Bone marrow aspirate smear.
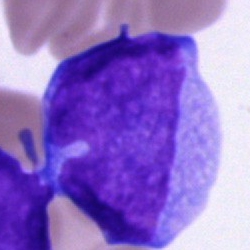Blast.